Peripheral blood film; brightfield, 100× oil-immersion objective; Romanowsky-type stain: 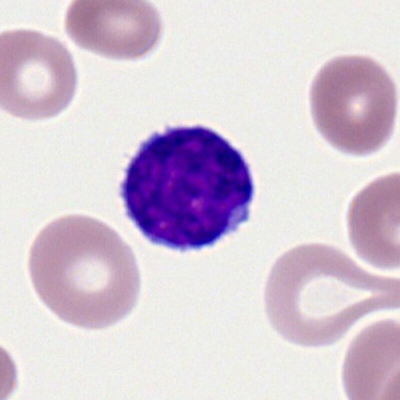 This is a lymphocyte.